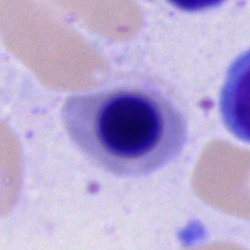 Q: What is shown here?
A: This is an erythroblast.